Bone marrow aspirate smear · image size 250×250
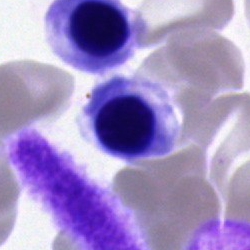
This is an erythroblast.